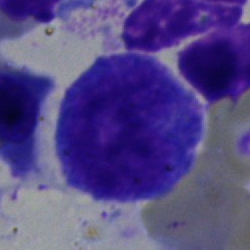The cell shown is a promyelocyte.